Bone marrow aspirate smear
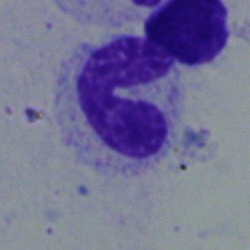Cell: neutrophil (band).